Bone marrow aspirate smear: 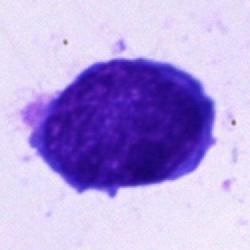Specimen: bone marrow aspirate smear.
Classification: blast.